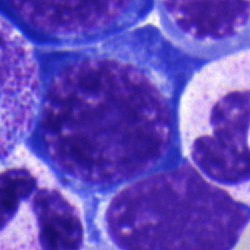 Specimen: bone marrow aspirate smear.
Morphological class: nucleated red blood cell.